Bone marrow smear
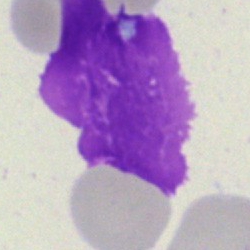
Specimen: bone marrow smear.
Morphological class: artifact.